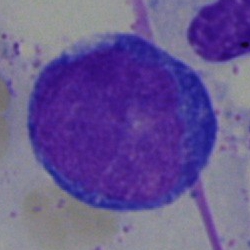 Promyelocyte.